360 by 363 pixels · peripheral blood film: 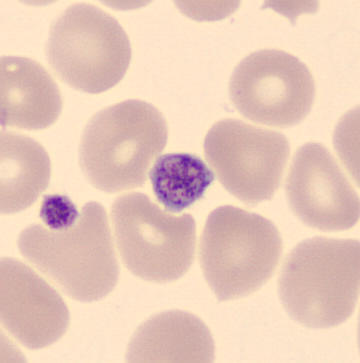

Q: What is this?
A: Platelet.